Bone marrow smear:
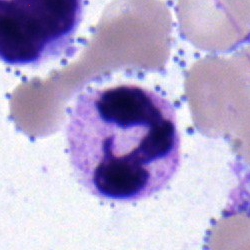

Morphology — polymorphonuclear neutrophil.